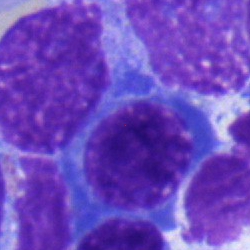
Q: What is the morphological classification of this cell?
A: It is an erythroblast.